Bone marrow smear — 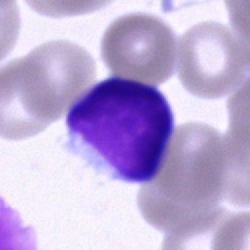

Specimen: bone marrow aspirate smear.
Cell type: lymphocyte.